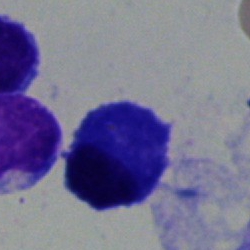

Morphology consistent with a plasmacyte.